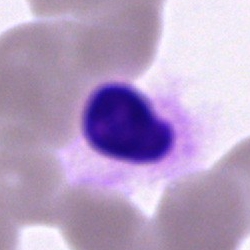

The cell is unidentifiable cell.